Bone marrow smear.
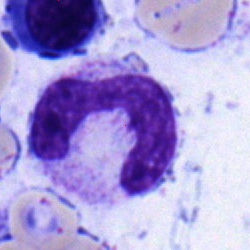 {"cell_type": "stab cell", "lineage": "myeloid"}